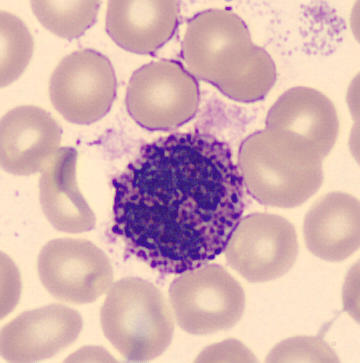
The cell shown is a basophilic granulocyte.

Peripheral blood smear · image size 360×363.